Bone marrow smear — 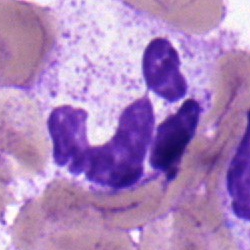
Impression — polymorphonuclear neutrophil.